Bone marrow aspirate smear · MGG-stained · 250×250: 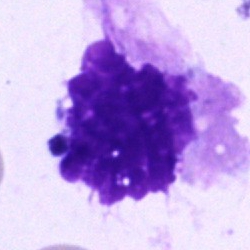
Cell at the center identified as an artefact.